Cropped around one cell. Bone marrow aspirate smear
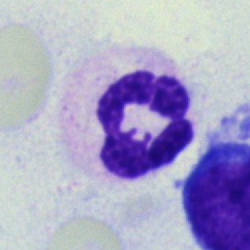
Cell — polymorphonuclear neutrophil.